250×250 px; bone marrow aspirate smear: 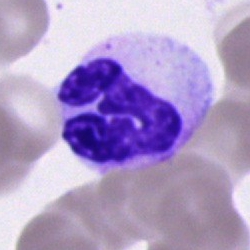 Cell at the center identified as a polymorphonuclear neutrophil.